Cropped around one cell. Bone marrow smear. May-Grünwald-Giemsa stain
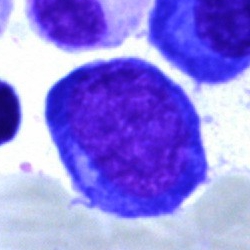Showing a nucleated red blood cell.